Bone marrow aspirate smear
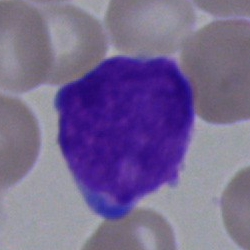 Cell — blast.